Peripheral blood smear · Romanowsky stain · 400 by 400 pixels — 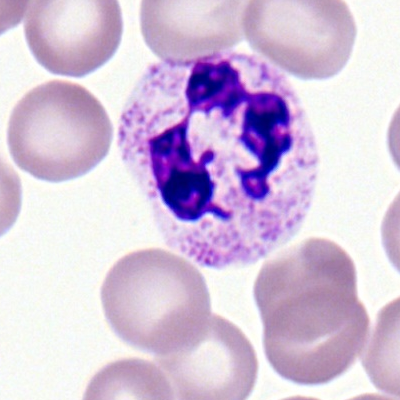

Showing a segmented neutrophil.